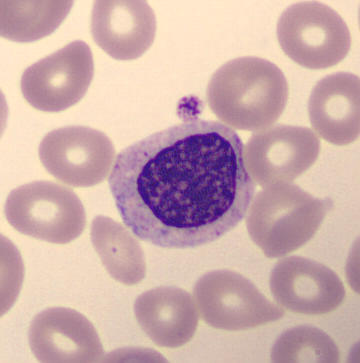

Preparation: Peripheral blood smear · MGG-stained.

Cell type: myelocyte.